Bone marrow aspirate smear · image size 250×250: 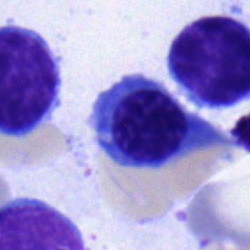 An erythroblast.